Bone marrow aspirate smear — 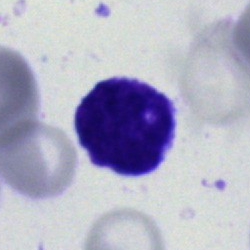This is a blast cell.